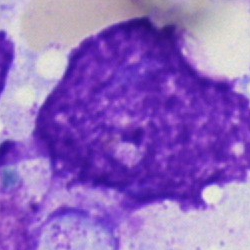 Showing an artifact.